Bone marrow aspirate smear:
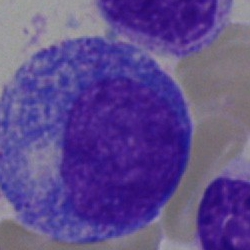

Promyelocyte.